Bone marrow smear: 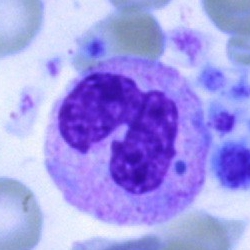This is a segmented neutrophil.